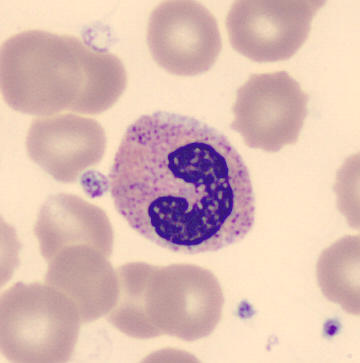 Impression → stab cell.